Bone marrow smear.
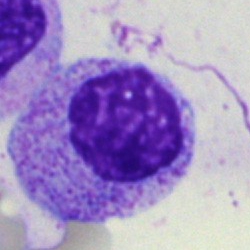
A myelocyte.